Pappenheim-stained · brightfield, 40× oil-immersion objective · bone marrow smear: 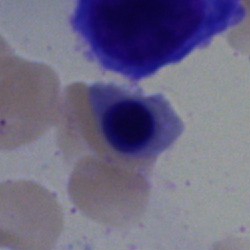
Morphological class: nucleated red cell.